Bone marrow smear
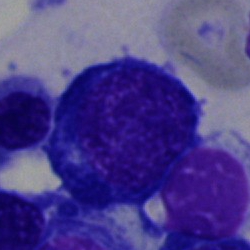

{"cell_type": "erythroblast"}